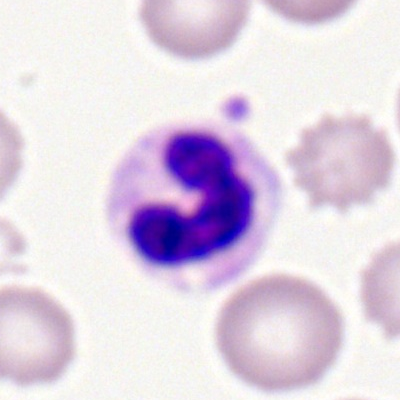

Showing a segmented neutrophil.